Brightfield microscopy, 40× oil immersion; bone marrow aspirate smear
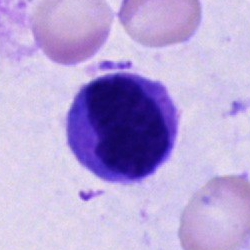Classification = unidentifiable cell.